40× objective, oil immersion; bone marrow smear; 250×250 px
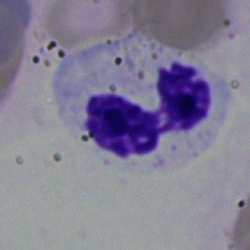 Morphology consistent with a segmented neutrophil.